Brightfield, 40× oil-immersion objective · bone marrow aspirate smear · MGG-stained.
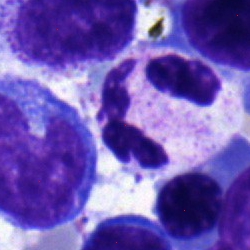 Q: What cell is this?
A: This is a neutrophil (segmented).